400 by 400 pixels · peripheral blood smear: 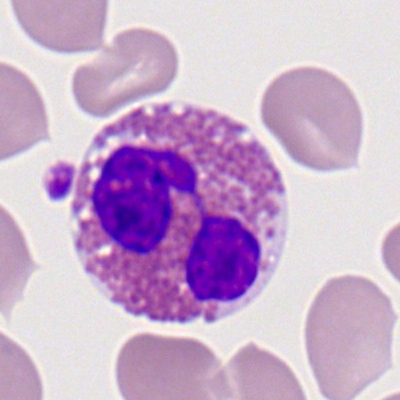
{"cell_type": "eosinophil", "lineage": "myeloid"}